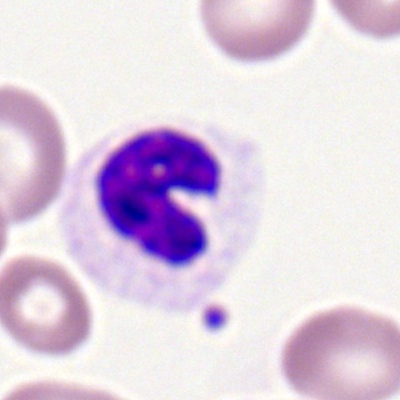Morphological class = segmented neutrophil.